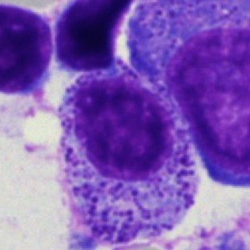{"cell_type": "myelocyte", "lineage": "myeloid"}